Bone marrow smear
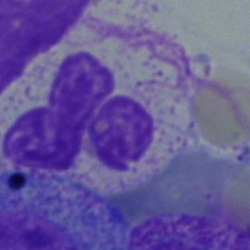 {"cell_type": "polymorphonuclear neutrophil"}